Bone marrow aspirate smear: 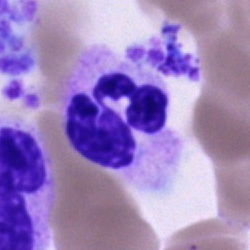
Morphological class: neutrophil (segmented).